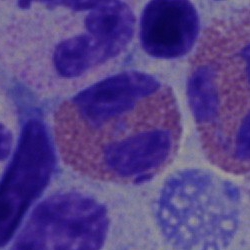Q: What is the morphological classification of this cell?
A: This is an eosinophil.